Bone marrow smear:
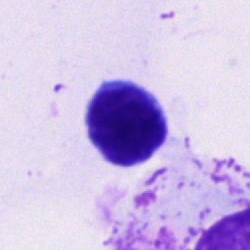

The classification is lymphocyte.